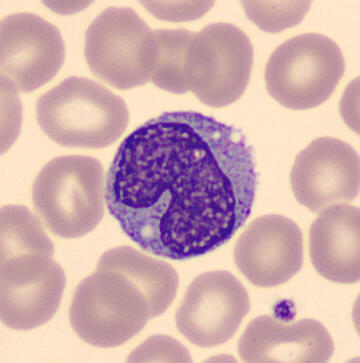 Specimen: peripheral blood film.
Cell: monocyte.
Lineage: myeloid.